Brightfield microscopy, 40× oil immersion. Bone marrow aspirate smear
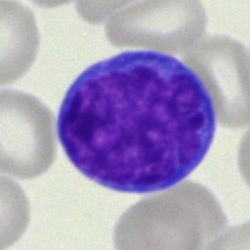

Lymphocyte.